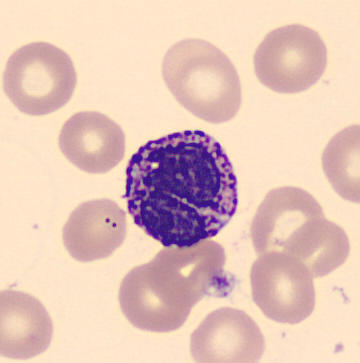Q: Identify the cell.
A: This is a basophil.